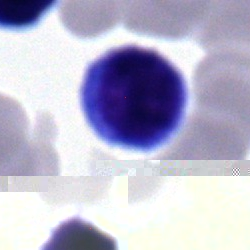 A lymphocyte on a bone marrow smear.